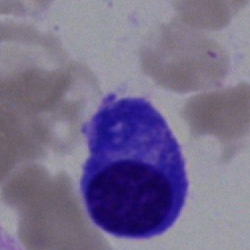Specimen: bone marrow aspirate smear.
Cell: plasma cell.
Lineage: lymphoid.